Bone marrow aspirate smear.
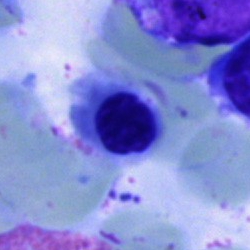Cell = erythroblast.